Bone marrow aspirate smear; 40× objective, oil immersion; single-cell crop: 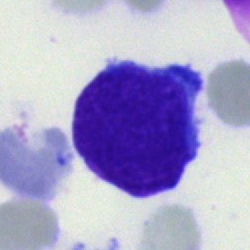

Cell: blast.